Bone marrow smear — 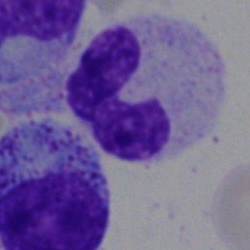 Showing a stab cell.